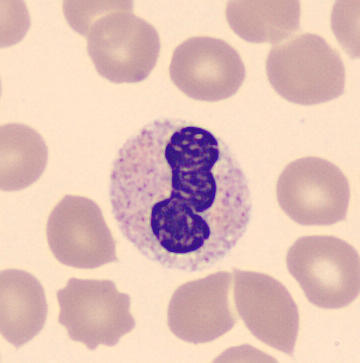Specimen: peripheral blood film.
Classification: neutrophil (segmented).